400 by 400 pixels; peripheral blood film; Romanowsky-stained
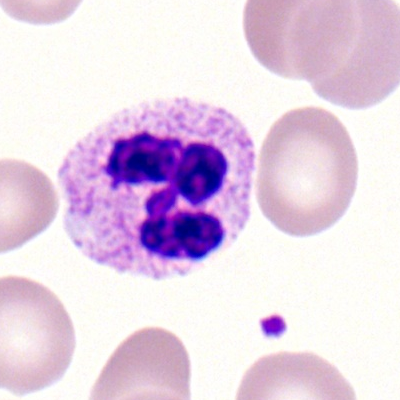 Showing a polymorphonuclear neutrophil.